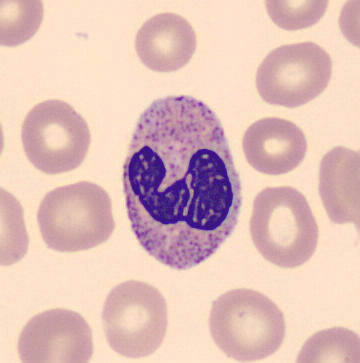This is a polymorphonuclear neutrophil.
Acquisition: 360×363; peripheral blood film; CellaVision DM96.